May-Grünwald-Giemsa stain · bone marrow smear · 40× oil immersion
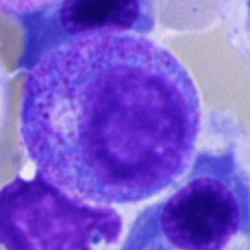 Impression → promyelocyte.